Pappenheim-stained; bone marrow smear
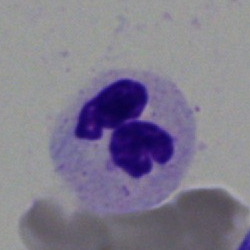

Q: Identify the cell.
A: It is a neutrophil (segmented).